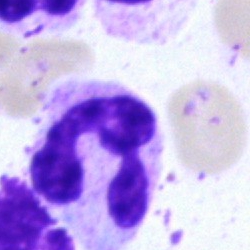
Q: What type of cell is this?
A: A neutrophil (segmented).